Bone marrow smear.
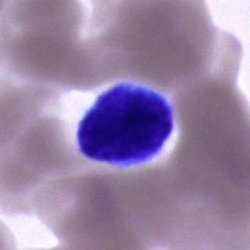
Lymphocyte.